Bone marrow aspirate smear
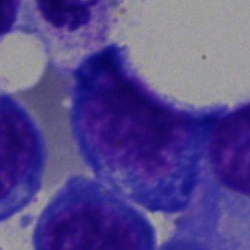Specimen: bone marrow aspirate smear.
Cell type: nucleated red cell.
Lineage: erythroid.